Peripheral blood film
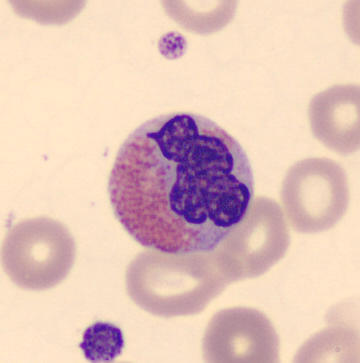Morphology — eosinophil.